Bone marrow aspirate smear
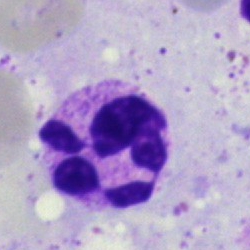The cell shown is a neutrophil (segmented).